Bone marrow smear; brightfield microscopy, 40× oil immersion; May-Grünwald-Giemsa stain
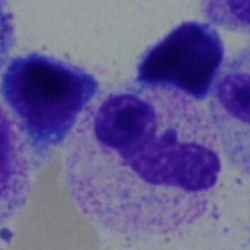 Morphology consistent with a band neutrophil.